Bone marrow smear:
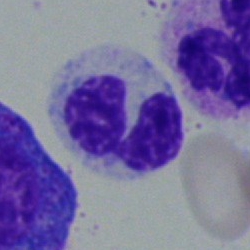This is a neutrophil (segmented).